Pappenheim-stained · bone marrow smear
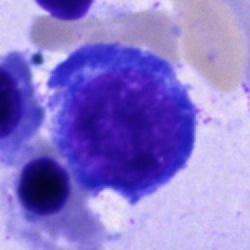 Showing an erythroblast.